Bone marrow aspirate smear.
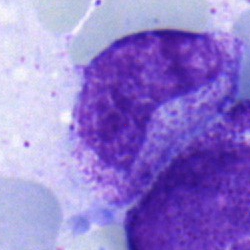
Cell type = metamyelocyte.